Bone marrow aspirate smear; field centered on one cell; 250×250.
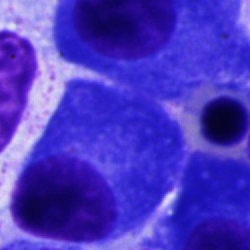Specimen: bone marrow aspirate smear.
Classification: plasmacyte.
Lineage: lymphoid.